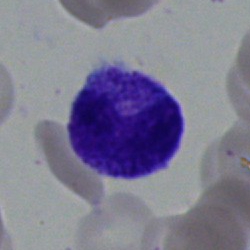 Q: What is the morphological classification of this cell?
A: This is a band-form neutrophil.